Bone marrow smear
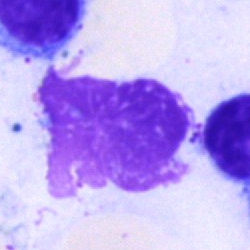

Q: What is shown here?
A: This is an artifact.